Bone marrow aspirate smear.
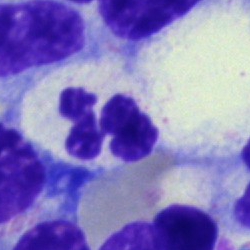

Showing a polymorphonuclear neutrophil.